Bone marrow smear — 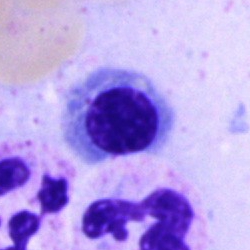 Q: What is the morphological classification of this cell?
A: This is a nucleated red blood cell.